Peripheral blood film · Romanowsky stain — 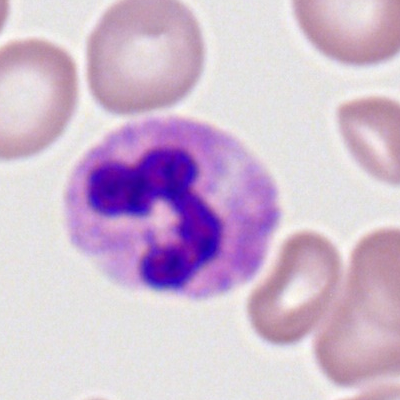
Specimen: peripheral blood film.
Cell: neutrophil (segmented).